Bone marrow aspirate smear.
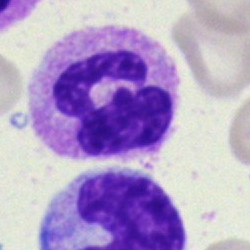 Morphological class: polymorphonuclear neutrophil.